Bone marrow aspirate smear. May-Grünwald-Giemsa stain. 40× oil immersion
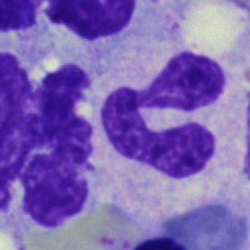 Segmented neutrophil.